May-Grünwald-Giemsa/Pappenheim stain. Bone marrow aspirate smear:
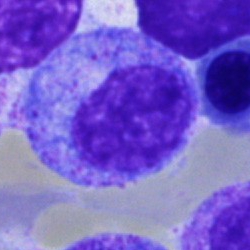 Q: Which cell type is shown here?
A: Promyelocyte.